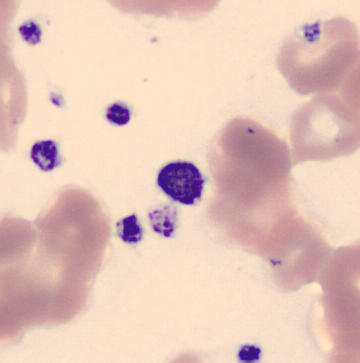

Morphology consistent with a thrombocyte.
Peripheral blood film.